Image size 250×250 · bone marrow smear:
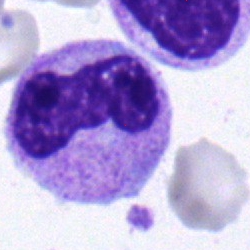Showing a stab cell.